Cropped around one cell · peripheral blood smear
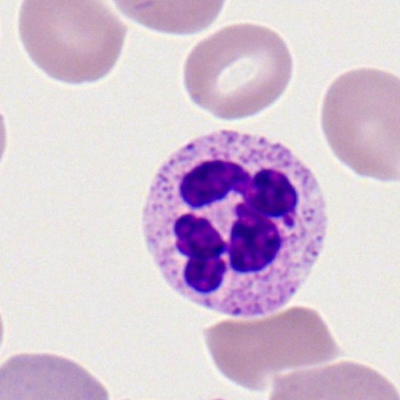Q: What is the morphological classification of this cell?
A: It is a segmented neutrophil.